Bone marrow smear: 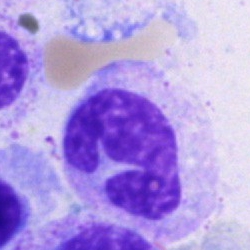

{"cell_type": "polymorphonuclear neutrophil"}